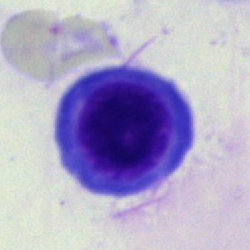
Specimen: bone marrow smear.
Morphological class: erythroblast.
Lineage: erythroid.